Bone marrow aspirate smear — 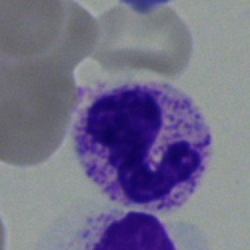
Classification = stab cell.